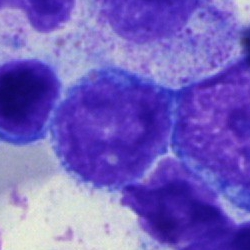
Classification = lymphocyte.